Bone marrow smear.
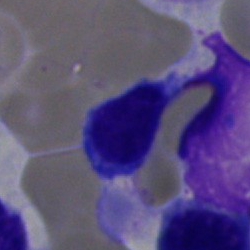Lymphocyte.